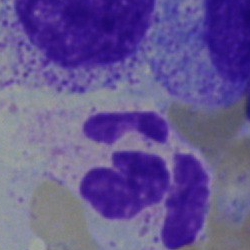 Q: What type of cell is this?
A: A neutrophil (segmented).